Bone marrow aspirate smear · brightfield, 40× oil-immersion objective · image size 250×250:
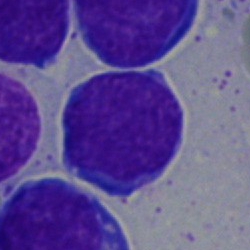
{"cell_type": "blast"}